Bone marrow aspirate smear: 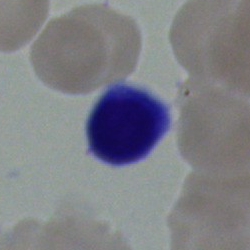Impression — lymphocyte.